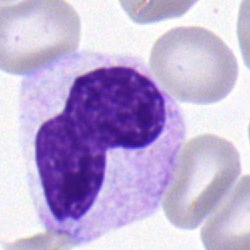 Bone marrow aspirate smear, cell at the center — stab cell.